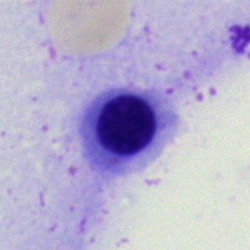
Specimen: bone marrow aspirate smear.
Cell: erythroblast.